Cell of interest centered in the field. 250×250. Bone marrow smear.
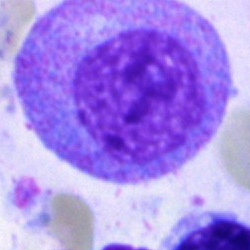 Morphology — myelocyte.